Bone marrow smear; 250×250 px.
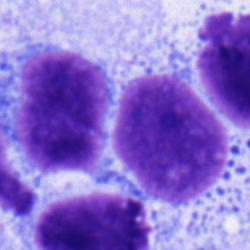Cell type: lymphocyte.